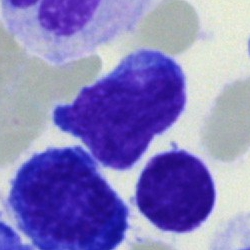 Impression — blast.